Cropped around one cell. Bone marrow smear:
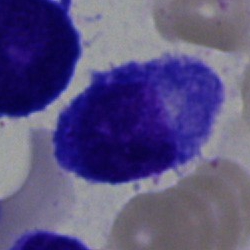Morphology — promyelocyte.